Bone marrow smear
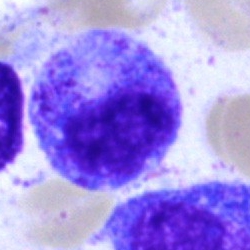

Morphology → promyelocyte.